Bone marrow aspirate smear. Pappenheim-stained. Cropped around one cell: 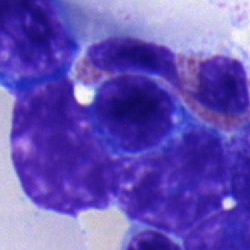
Morphological class = normoblast.